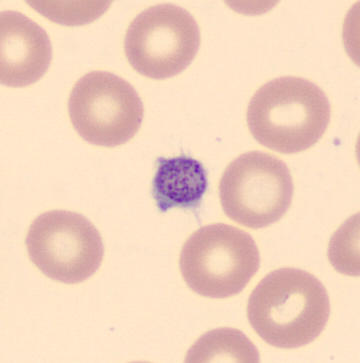A thrombocyte.
Image size 360×363; peripheral blood film.